Bone marrow aspirate smear. 250 by 250 pixels: 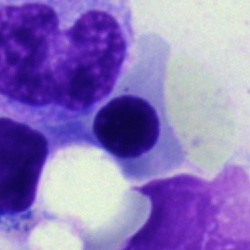
{"cell_type": "nucleated red blood cell", "lineage": "erythroid"}